Bone marrow aspirate smear · brightfield microscopy, 40× oil immersion: 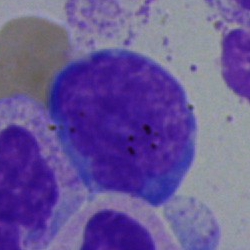
Morphology consistent with a blast.